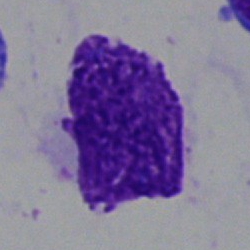Artifact.